40× objective, oil immersion · May-Grünwald-Giemsa stain · bone marrow smear:
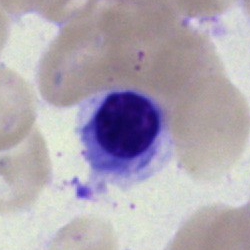
This is an erythroblast.